Bone marrow smear: 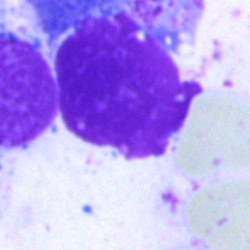 Q: What is shown here?
A: This is an artifact.